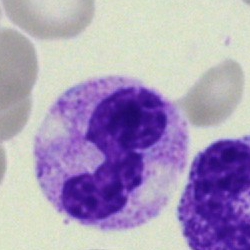
A segmented neutrophil.